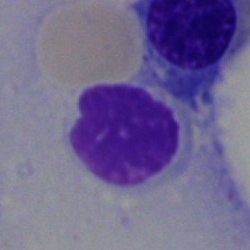Q: What is shown here?
A: Artifact.